Bone marrow aspirate smear · May-Grünwald-Giemsa stain:
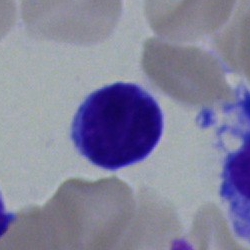 Morphological class — lymphocyte.